Bone marrow smear; 250 by 250 pixels; May-Grünwald-Giemsa stain: 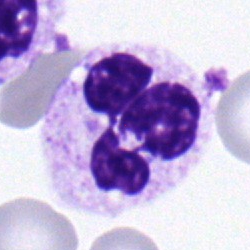

Cell at the center identified as a neutrophil (segmented).